Bone marrow aspirate smear; MGG-stained; brightfield microscopy, 40× oil immersion
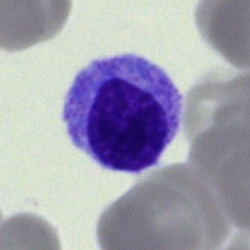 This is a myelocyte.